Bone marrow aspirate smear.
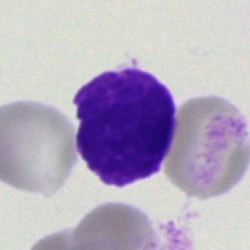

Q: What is shown here?
A: It is an artefact.